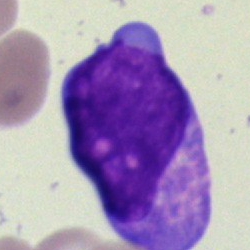Cell type = blast.